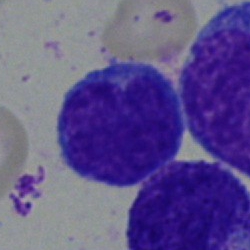
Specimen: bone marrow aspirate smear.
Cell type: blast cell.